Cropped around one cell · bone marrow smear — 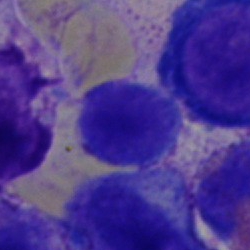
Cell — lymphocyte.